Bone marrow aspirate smear; May-Grünwald-Giemsa/Pappenheim stain:
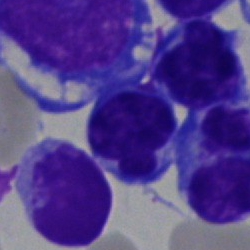
The morphological class is lymphocyte.